Bone marrow aspirate smear · single-cell crop · image size 250×250:
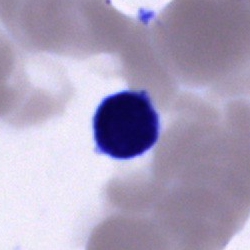The cell is lymphocyte.